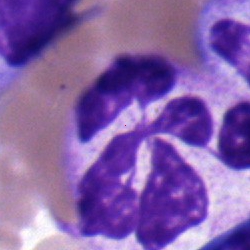

Cell at the center identified as a neutrophil (segmented).